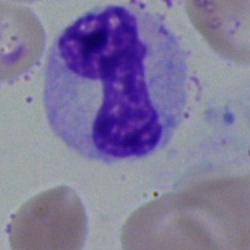Specimen: bone marrow aspirate smear.
Cell: neutrophil (band).
Lineage: myeloid.